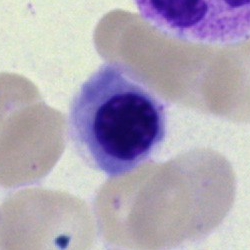 Morphological class = normoblast.